Field centered on one cell · bone marrow smear · 250×250 px
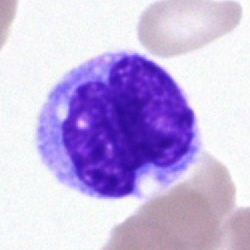 {"cell_type": "monocyte", "lineage": "myeloid"}